May-Grünwald-Giemsa/Pappenheim stain · bone marrow smear:
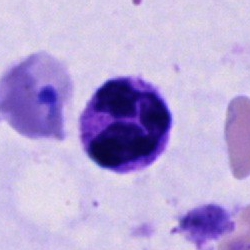Impression — polymorphonuclear neutrophil.